MGG-stained · bone marrow smear — 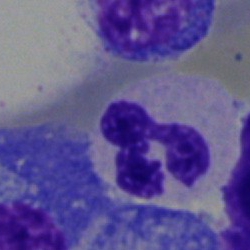Q: What is shown here?
A: It is a segmented neutrophil.